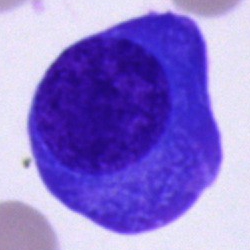{"cell_type": "plasmacyte", "lineage": "lymphoid"}